Bone marrow aspirate smear: 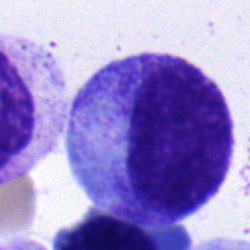Cell = progranulocyte.